Image size 250×250 · bone marrow smear
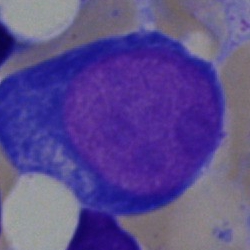 The cell shown is a proerythroblast.